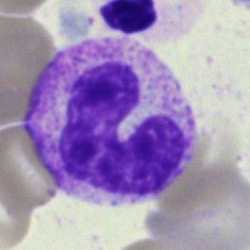 Q: What is the morphological classification of this cell?
A: This is a band-form neutrophil.